MGG-stained; bone marrow smear; brightfield microscopy, 40× oil immersion:
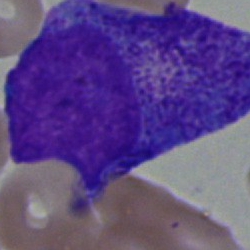

Q: What type of cell is this?
A: It is a promyelocyte.